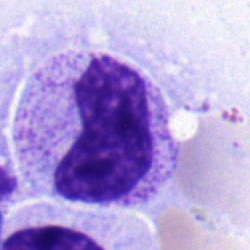 Specimen: bone marrow aspirate smear.
Morphological class: neutrophil (band).
Lineage: myeloid.